Bone marrow aspirate smear.
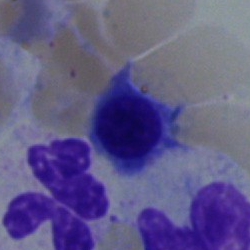 Cell = nucleated red cell.